250 by 250 pixels. Bone marrow smear. Brightfield, 40× oil-immersion objective: 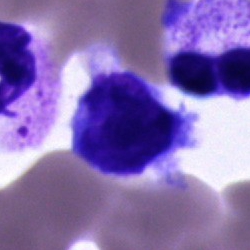

Morphology → unidentifiable cell.